Bone marrow aspirate smear: 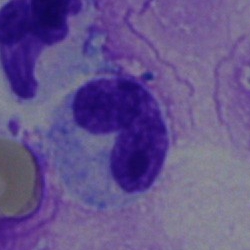
Specimen: bone marrow aspirate smear.
Cell: stab cell.
Lineage: myeloid.